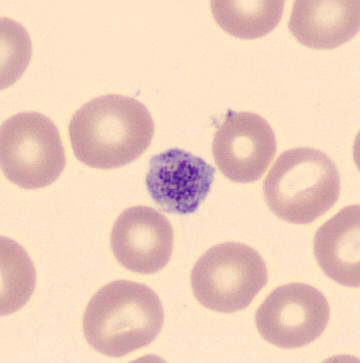 Q: What is this?
A: Thrombocyte.